Bone marrow smear. 250 by 250 pixels
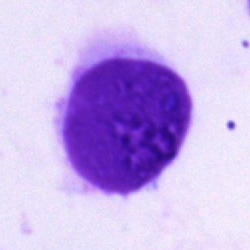

The morphological class is artifact.